Bone marrow aspirate smear
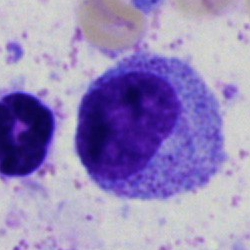Q: What cell is this?
A: A myelocyte.